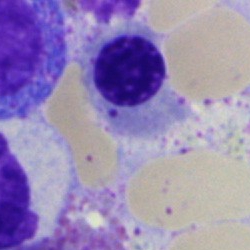
An erythroblast on a bone marrow smear.